40× objective, oil immersion. 250×250 px. Bone marrow aspirate smear:
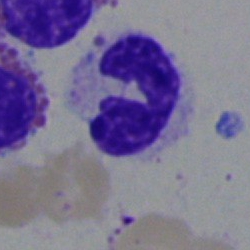 Q: Identify the cell.
A: It is a neutrophil (band).